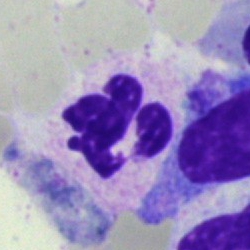 Impression — neutrophil (segmented).